Bone marrow smear.
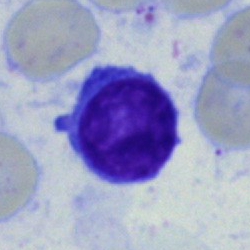 Showing a lymphocyte.